Bone marrow aspirate smear: 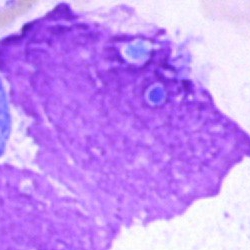Morphology consistent with an artefact.